Bone marrow aspirate smear
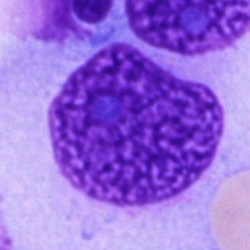
This is an artifact.